Bone marrow smear: 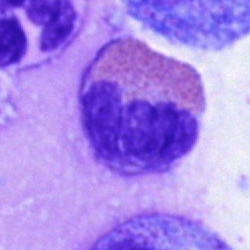Q: What cell is this?
A: An eosinophilic granulocyte.